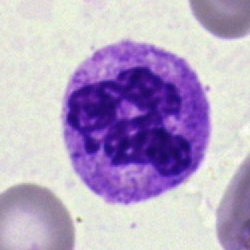Q: What type of cell is this?
A: Segmented neutrophil.